Bone marrow aspirate smear; image size 250×250; field centered on one cell: 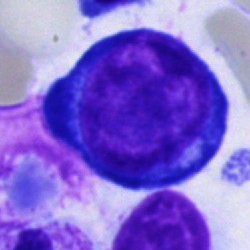 The cell is proerythroblast.